Bone marrow smear — 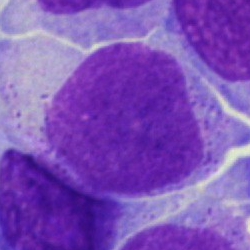 Showing a blast cell.